Brightfield, 40× oil-immersion objective; cell of interest centered in the field; bone marrow aspirate smear.
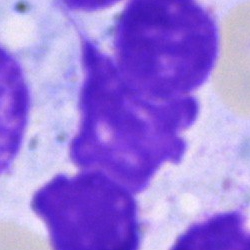

Morphology consistent with an artifact.